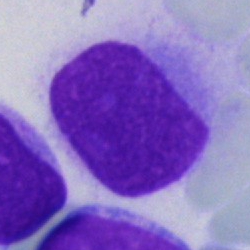 Showing a blast cell.